Bone marrow smear — 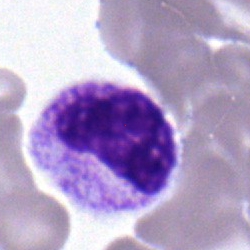Q: What is shown here?
A: A metamyelocyte.